Bone marrow smear:
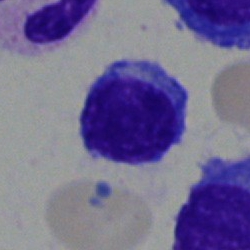
{"cell_type": "lymphocyte"}